40× oil immersion; bone marrow smear
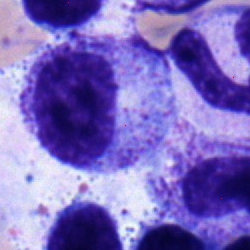
Morphology — myelocyte.